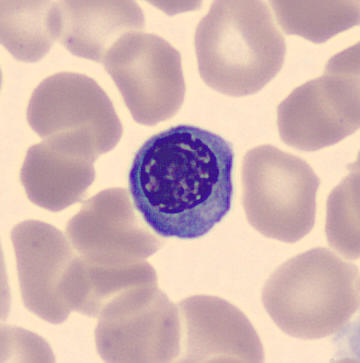Cell at the center identified as a normoblast.